Bone marrow smear · cropped around one cell
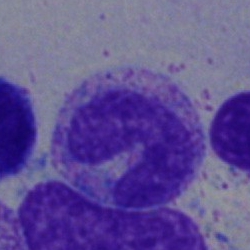

The cell is band neutrophil.